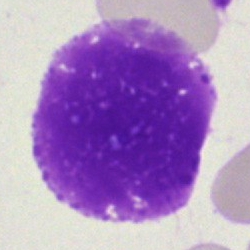Morphology consistent with an artefact.